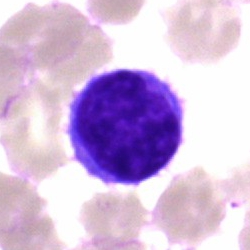
{"cell_type": "lymphocyte", "lineage": "lymphoid"}